250×250 px. MGG-stained. Bone marrow smear:
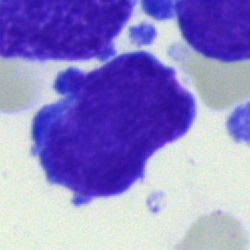Specimen: bone marrow aspirate smear.
Classification: blast.